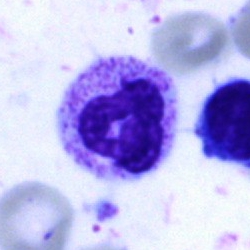
Cell: segmented neutrophil.